May-Grünwald-Giemsa/Pappenheim stain. Bone marrow smear — 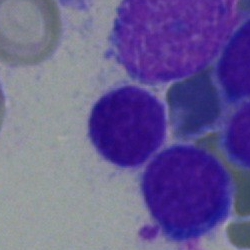Morphological class: lymphocyte.